Bone marrow smear:
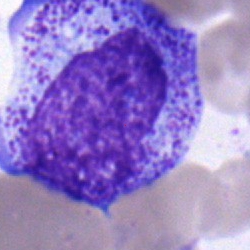
Specimen: bone marrow smear.
Cell type: polymorphonuclear neutrophil.
Lineage: myeloid.